Bone marrow smear.
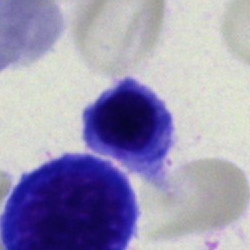

The cell type is nucleated red blood cell.